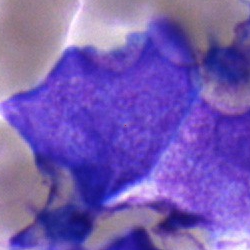Cell type — blast.